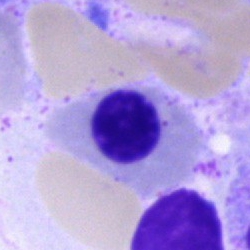
Morphological class = nucleated red cell.